Bone marrow aspirate smear.
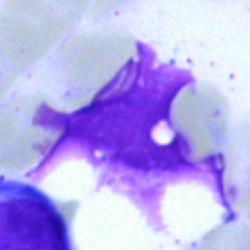 Artifact.